Bone marrow smear:
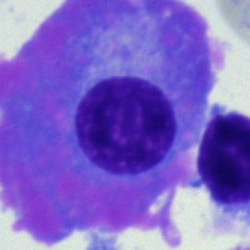Classification — plasmacyte.